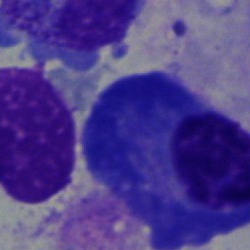

Bone marrow aspirate smear, cell at the center — plasmacyte.